Bone marrow aspirate smear; 250×250.
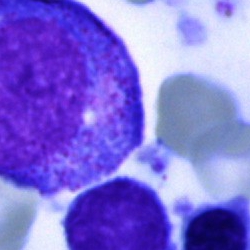

Q: What type of cell is this?
A: Promyelocyte.